Bone marrow smear.
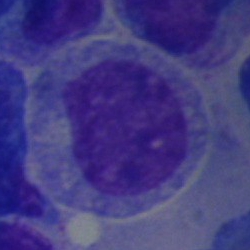
A myelocyte.